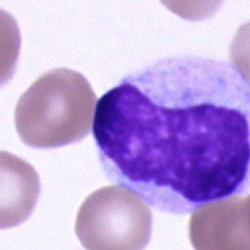
Single-cell crop from a bone marrow smear: unidentifiable cell.